Bone marrow aspirate smear. Brightfield, 40× oil-immersion objective. May-Grünwald-Giemsa/Pappenheim stain:
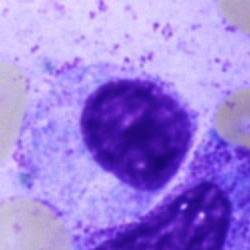 This is a myelocyte.